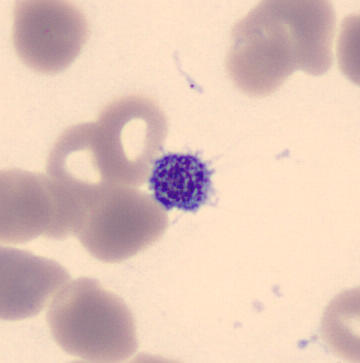 Specimen: peripheral blood film.
Cell type: platelet. Acquisition: 360 by 363 pixels.